Bone marrow aspirate smear
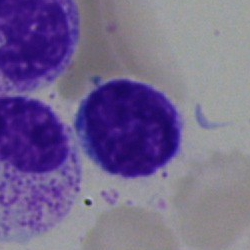 Morphological class = lymphocyte.